Pappenheim-stained; brightfield, 40× oil-immersion objective; bone marrow aspirate smear — 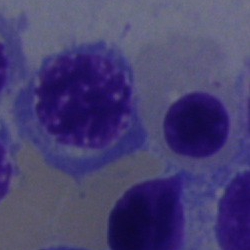

Specimen: bone marrow aspirate smear.
Cell: nucleated red blood cell.
Lineage: erythroid.